Bone marrow smear
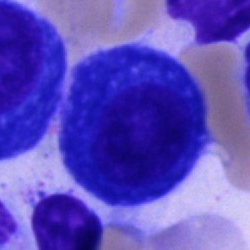
{"cell_type": "plasma cell", "lineage": "lymphoid"}